May-Grünwald-Giemsa stain · bone marrow aspirate smear.
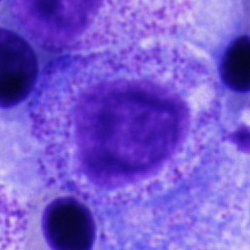Morphological class — promyelocyte.